Bone marrow smear: 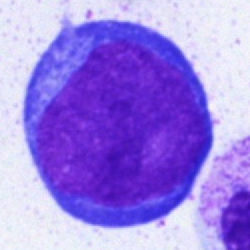A proerythroblast.